Bone marrow smear — 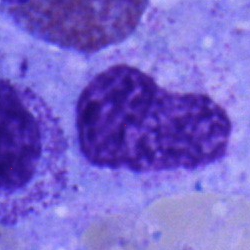

Metamyelocyte.